Bone marrow aspirate smear:
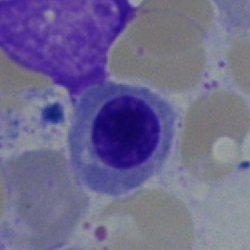
Erythroblast.